Bone marrow aspirate smear — 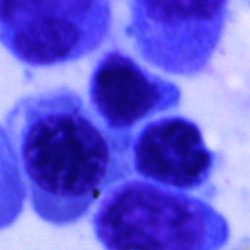Morphological class: nucleated red blood cell.